Bone marrow smear.
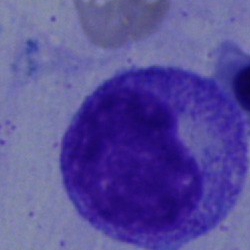 Myelocyte.